Bone marrow aspirate smear:
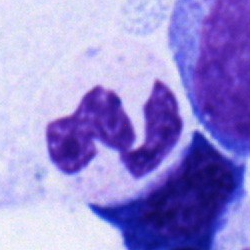Morphological class — polymorphonuclear neutrophil.